Cell of interest centered in the field · bone marrow smear:
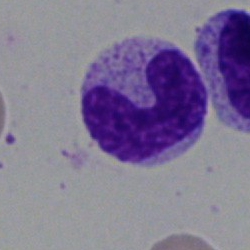

Specimen: bone marrow smear.
Cell: stab cell.